40× oil immersion · bone marrow smear · 250×250
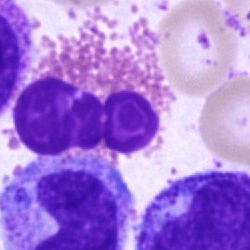
Morphology — eosinophil.